Cropped around one cell · bone marrow aspirate smear:
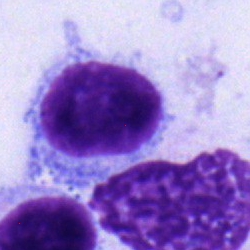
Morphological class: lymphocyte.